Bone marrow smear — 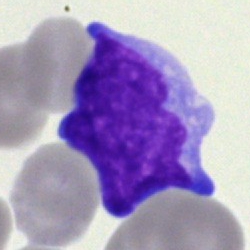

Blast.